Peripheral blood film
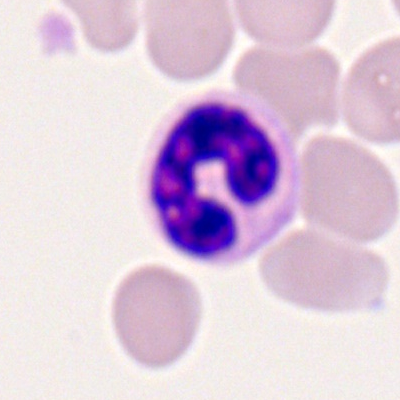

Q: What type of cell is this?
A: It is a segmented neutrophil.